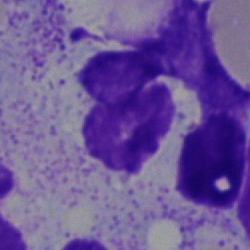

{"cell_type": "artefact"}